Bone marrow aspirate smear.
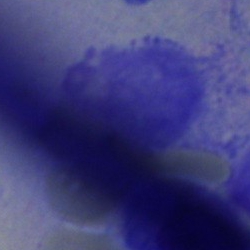 Morphological class: artifact.